Bone marrow aspirate smear; Pappenheim-stained; field centered on one cell: 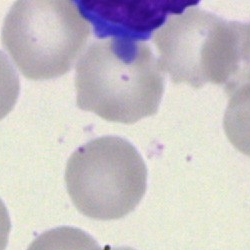Classification = unidentifiable cell.